40× oil immersion. Bone marrow smear: 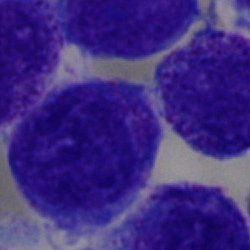

Cell = blast cell.